Romanowsky stain; cell of interest centered in the field; peripheral blood smear
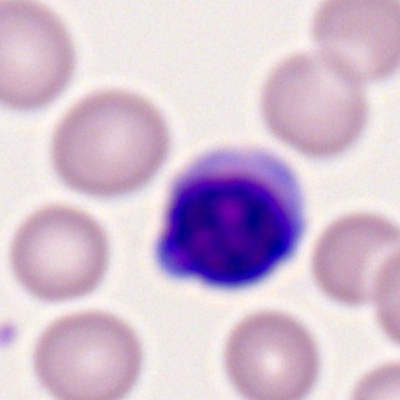 Morphology consistent with a typical lymphocyte.